Bone marrow aspirate smear:
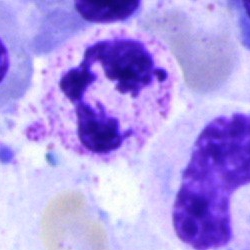

The cell shown is a segmented neutrophil.